Bone marrow smear: 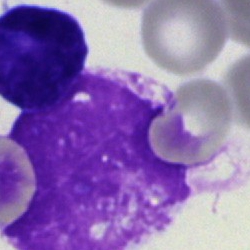 Showing an artifact.